Peripheral blood film — 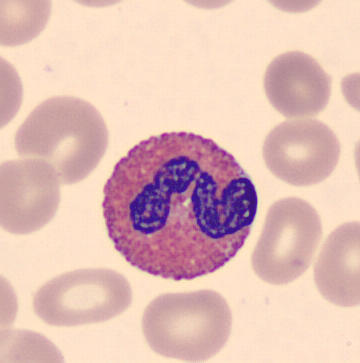
{"cell_type": "eosinophil"}